Bone marrow smear. Cropped around one cell — 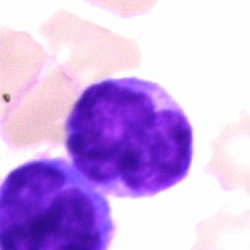 Specimen: bone marrow aspirate smear.
Classification: plasmacyte.
Lineage: lymphoid.